Pappenheim-stained; bone marrow aspirate smear: 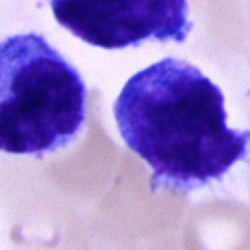Q: Identify the cell.
A: It is a blast cell.